Single-cell crop. Bone marrow aspirate smear.
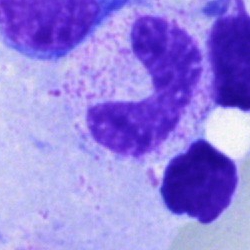
A neutrophil (band).